Brightfield microscopy, 40× oil immersion. Bone marrow aspirate smear. Pappenheim-stained
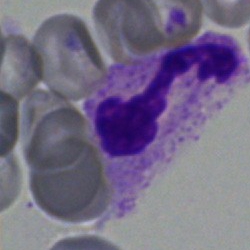 The morphological class is polymorphonuclear neutrophil.